Bone marrow smear
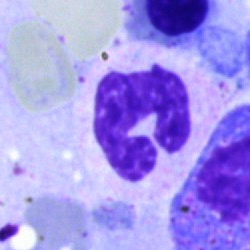

Specimen: bone marrow smear.
Classification: neutrophil (segmented).
Lineage: myeloid.